Bone marrow aspirate smear:
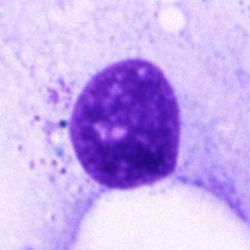 Q: What is shown here?
A: This is an artefact.